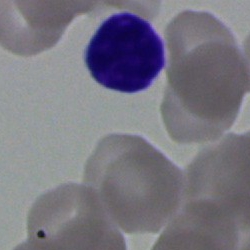

Cell type — lymphocyte.